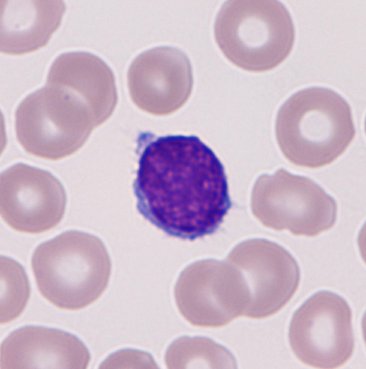 Identified as a lymphocyte.
MGG stain. Peripheral blood smear. CellaVision DM96 digital cell image.